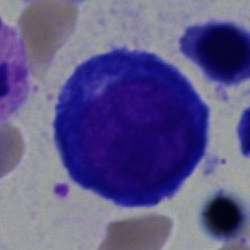
Proerythroblast.